Bone marrow smear:
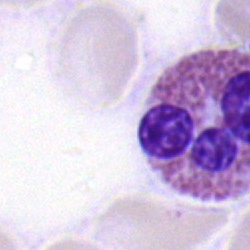Impression → eosinophil.